Bone marrow smear; 40× objective, oil immersion:
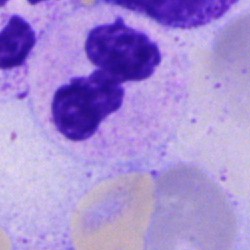
Morphology consistent with a neutrophil (segmented).